Bone marrow smear
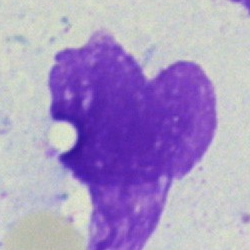Showing an artifact.